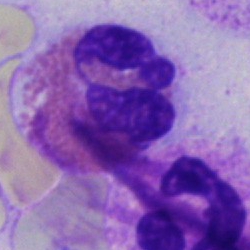Bone marrow smear showing an eosinophil.